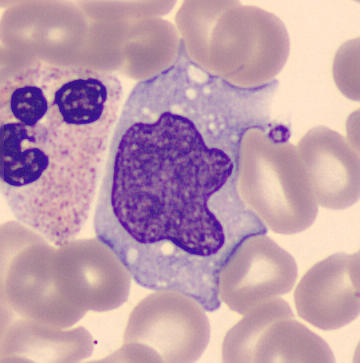

Identified as a monocyte. Peripheral blood film.